Bone marrow aspirate smear. Brightfield microscopy, 40× oil immersion.
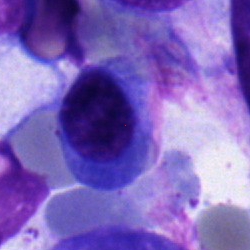
A nucleated red cell.